Single-cell crop · bone marrow aspirate smear · May-Grünwald-Giemsa stain
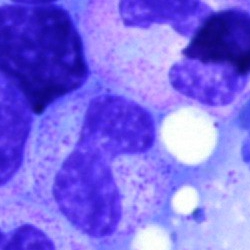 Morphology → band-form neutrophil.